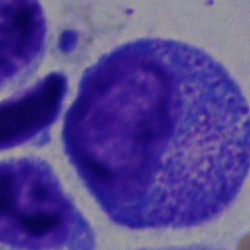

Impression → progranulocyte.